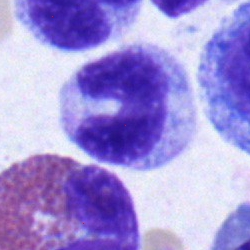
Classification — band-form neutrophil.